Bone marrow smear.
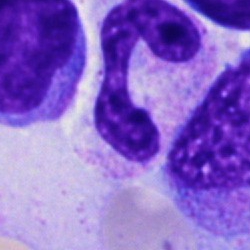Morphology → segmented neutrophil.